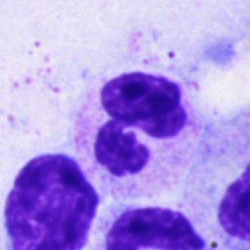

Cell at the center identified as a neutrophil (segmented).